Bone marrow smear: 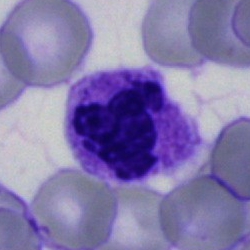
Cell type = polymorphonuclear neutrophil.